Image size 400×400 · peripheral blood smear · field centered on one cell — 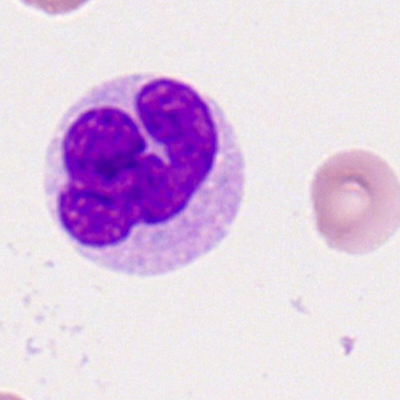
Morphology consistent with a polymorphonuclear neutrophil.